Bone marrow smear — 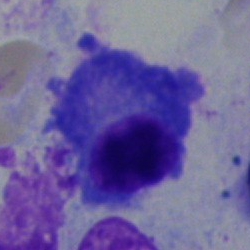
Showing a plasmacyte.